Peripheral blood smear.
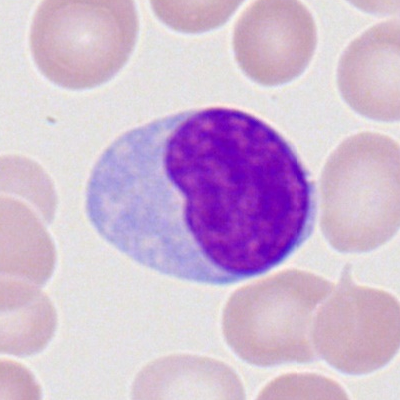
Morphology — typical lymphocyte.